Brightfield microscopy, 40× oil immersion. Bone marrow aspirate smear: 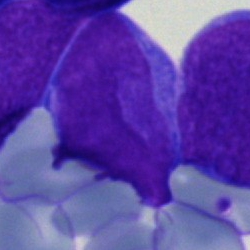 Showing a blast.